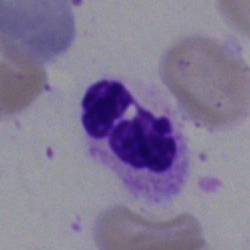 The cell is segmented neutrophil.